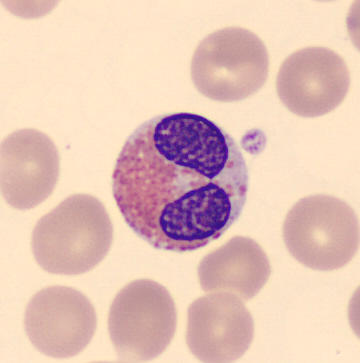

Cell — eosinophilic granulocyte.

Preparation: Single-cell crop · peripheral blood film · imaged on a CellaVision DM96 analyser.